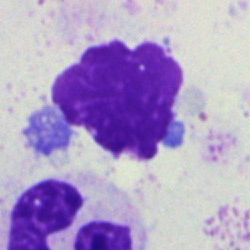

This is an artifact.